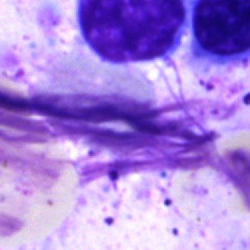

The cell is artefact.